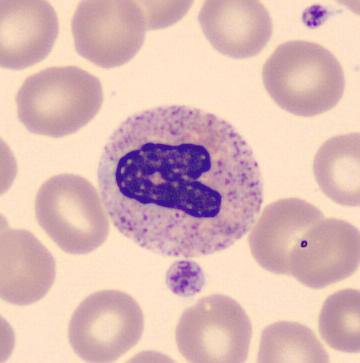

Morphological class: band neutrophil.

Peripheral blood film; May-Grünwald-Giemsa-stained.